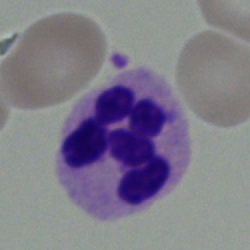Specimen: bone marrow aspirate smear.
Cell: polymorphonuclear neutrophil.
Lineage: myeloid.